Bone marrow aspirate smear. Brightfield microscopy, 40× oil immersion. Cropped around one cell:
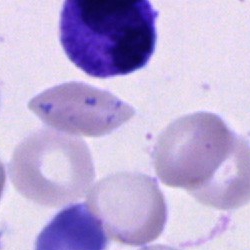 Showing an artefact.